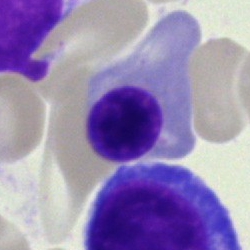
Specimen: bone marrow smear.
Morphological class: nucleated red blood cell.